Peripheral blood film:
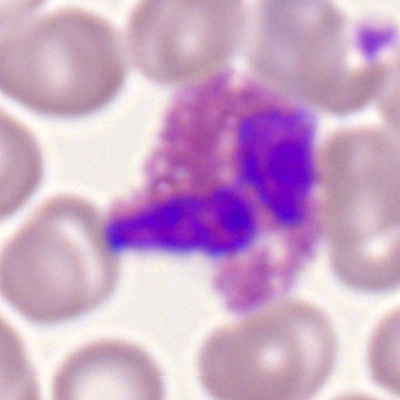 Q: What is the morphological classification of this cell?
A: An eosinophilic granulocyte.